MGG-stained. Bone marrow smear: 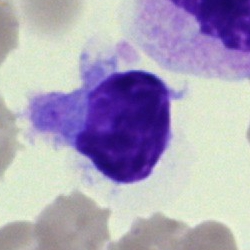
Specimen: bone marrow smear.
Cell type: hairy cell.